Brightfield, 40× oil-immersion objective; bone marrow smear; field centered on one cell — 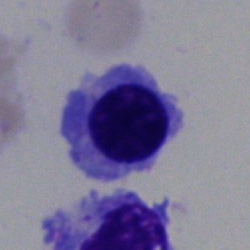
Morphology — nucleated red blood cell.